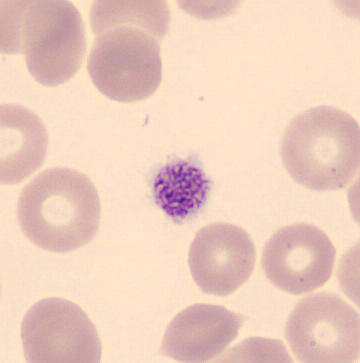
Thrombocyte. Peripheral blood film.